Single-cell crop. Bone marrow aspirate smear:
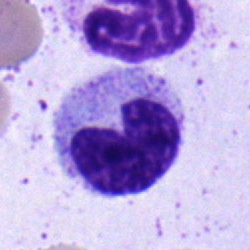 Metamyelocyte.